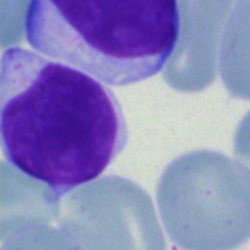
Cell: lymphocyte.